Bone marrow smear. 250 by 250 pixels — 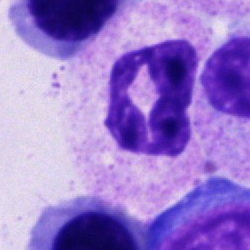 This is a segmented neutrophil.